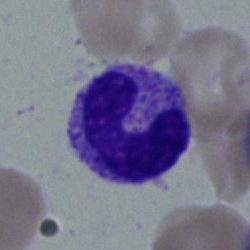 Q: What type of cell is this?
A: This is a stab cell.